Bone marrow smear · May-Grünwald-Giemsa/Pappenheim stain — 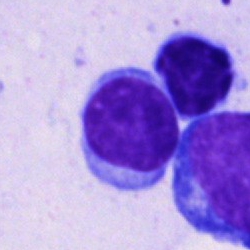 The classification is lymphocyte.